Bone marrow smear; 250 by 250 pixels.
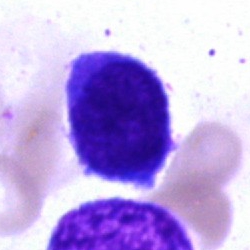

Cell type — blast cell.